Bone marrow aspirate smear · brightfield, 40× oil-immersion objective: 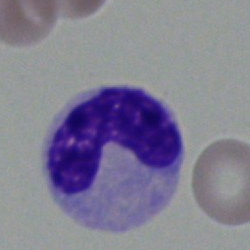
Cell — band neutrophil.